Bone marrow smear:
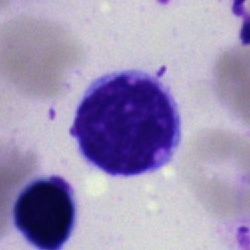
Morphological class: lymphocyte.